Bone marrow smear; 40× oil immersion; MGG-stained.
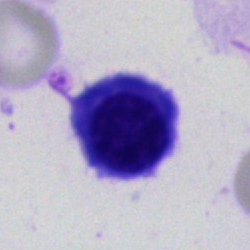Q: What cell is this?
A: It is a nucleated red blood cell.